Bone marrow smear:
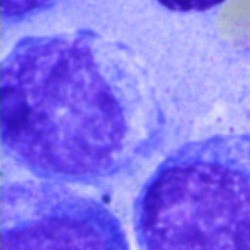

The cell type is artifact.